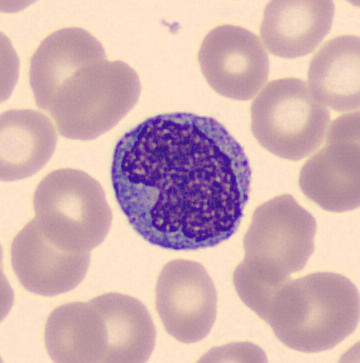Impression → monocyte.